May-Grünwald-Giemsa/Pappenheim stain; bone marrow smear:
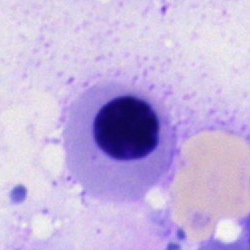
The cell shown is an erythroblast.